Romanowsky-type stain; peripheral blood film:
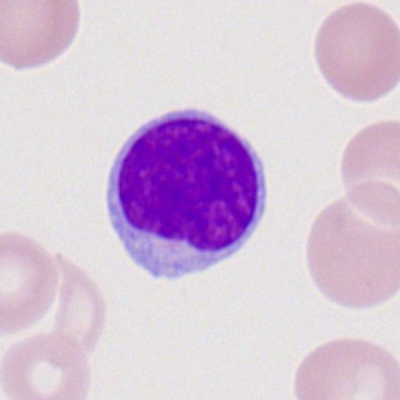
Cell at the center identified as a typical lymphocyte.